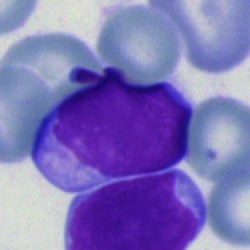

Specimen: bone marrow smear.
Cell: lymphocyte.
Lineage: lymphoid.